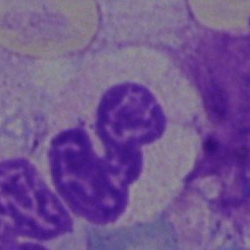

Morphological class — polymorphonuclear neutrophil.